Bone marrow smear
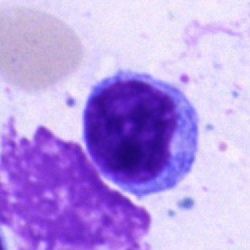
Cell at the center identified as a lymphocyte.